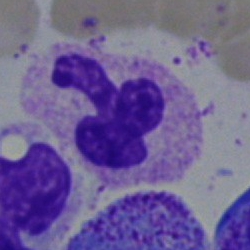
A neutrophil (segmented).